Image size 250×250; bone marrow aspirate smear.
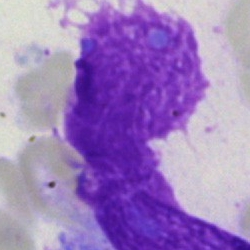{"cell_type": "artefact"}